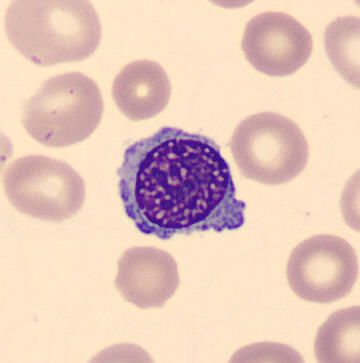Acquisition: CellaVision DM96. 360×363 px.
Specimen: peripheral blood smear.
Cell type: nucleated red cell.